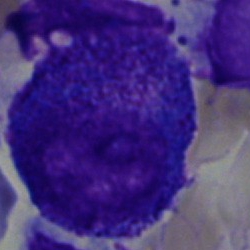

This is a progranulocyte.